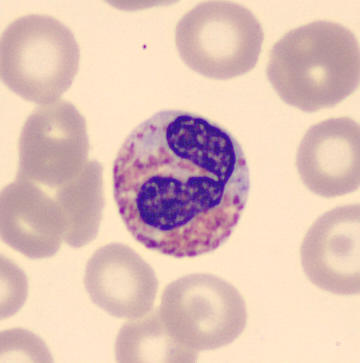 Image: Peripheral blood smear · CellaVision DM96. Identified as an eosinophilic granulocyte.